40× objective, oil immersion. Pappenheim-stained. Bone marrow smear: 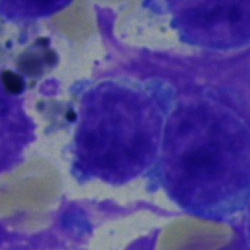

Specimen: bone marrow smear.
Cell type: lymphocyte.
Lineage: lymphoid.